Single-cell crop; bone marrow aspirate smear; Pappenheim-stained — 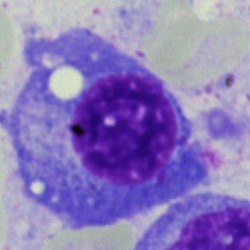 Cell: plasmacyte.